Peripheral blood smear: 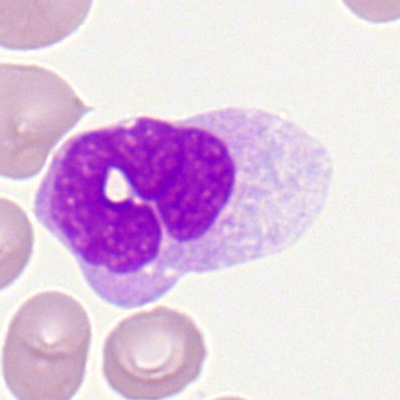Impression → monocyte.